Cell of interest centered in the field. Bone marrow aspirate smear: 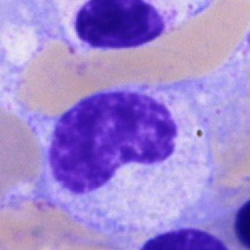 Specimen: bone marrow smear.
Cell: metamyelocyte.
Lineage: myeloid.